Bone marrow aspirate smear; 250×250 — 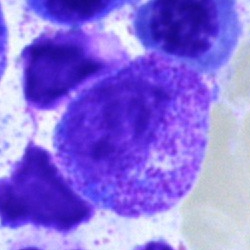

Cell — myelocyte.